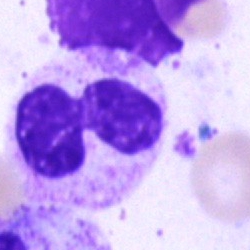 {"cell_type": "segmented neutrophil"}